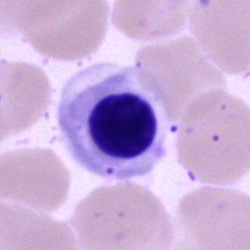 Normoblast.